250×250 px; bone marrow aspirate smear.
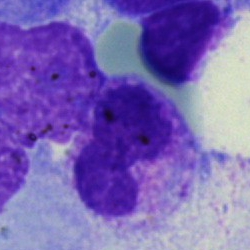Specimen: bone marrow aspirate smear.
Classification: band neutrophil.
Lineage: myeloid.